Bone marrow smear. 250 by 250 pixels
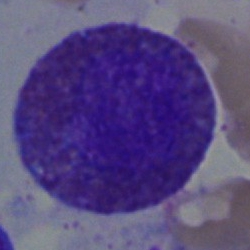The cell type is eosinophilic granulocyte.